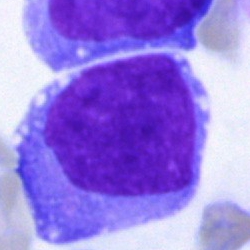 Single-cell crop from a bone marrow smear: blast.